Bone marrow smear. Brightfield, 40× oil-immersion objective: 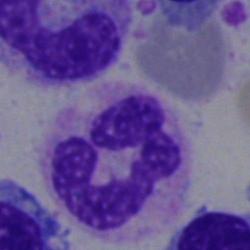
Morphology consistent with a segmented neutrophil.